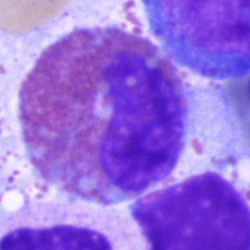Morphological class = eosinophil.